250 by 250 pixels; bone marrow smear; May-Grünwald-Giemsa/Pappenheim stain.
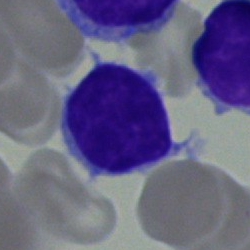
The morphological class is lymphocyte.